M8 digital microscope (Precipoint), 100× oil immersion · peripheral blood film · Romanowsky stain.
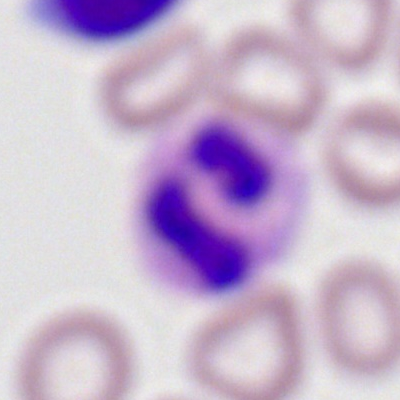 Impression → polymorphonuclear neutrophil.